250×250 px; bone marrow aspirate smear; brightfield microscopy, 40× oil immersion — 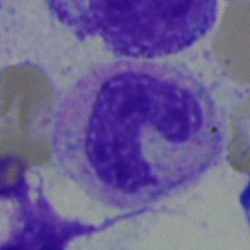 Specimen: bone marrow smear.
Morphological class: stab cell.